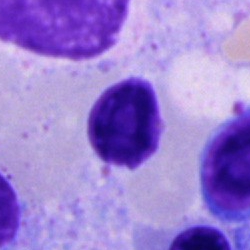An artifact.